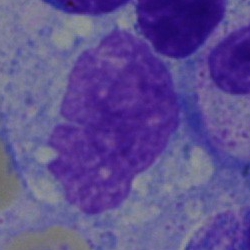Q: Which cell type is shown here?
A: A monocyte.